Bone marrow smear:
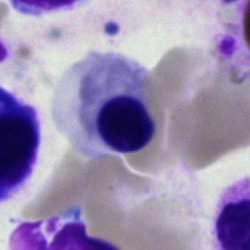
{"cell_type": "nucleated red blood cell"}